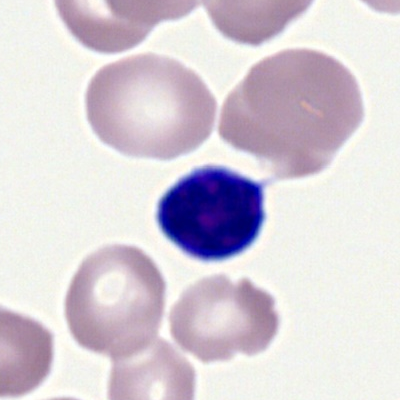
Specimen: peripheral blood film.
Cell: typical lymphocyte.